Bone marrow smear; 40× objective, oil immersion; image size 250×250:
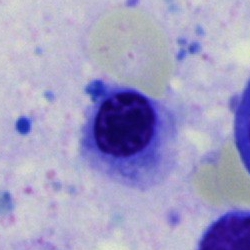{"cell_type": "erythroblast"}